May-Grünwald-Giemsa/Pappenheim stain. Bone marrow smear. Cell of interest centered in the field:
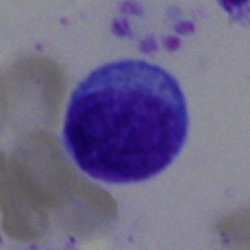 Q: What cell is this?
A: It is a lymphocyte.